Peripheral blood film. 100× objective, oil immersion. Romanowsky-type stain — 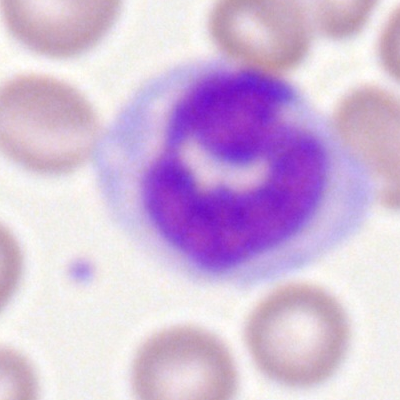A monocyte.